May-Grünwald-Giemsa/Pappenheim stain · bone marrow smear.
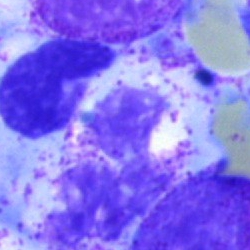This is an artefact.